400×400; 100× objective, oil immersion; peripheral blood film:
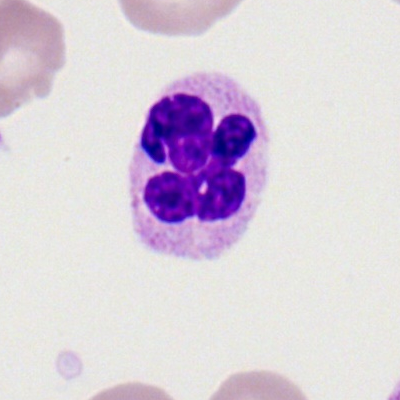

Classification: segmented neutrophil.